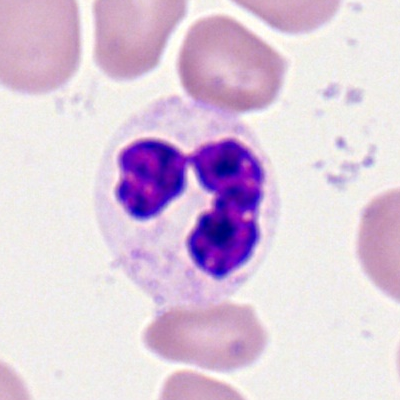
Q: What cell is this?
A: A polymorphonuclear neutrophil.